Bone marrow aspirate smear — 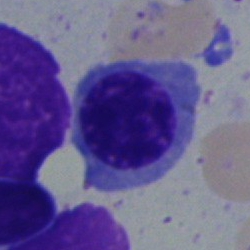

Classification = normoblast.